Bone marrow smear
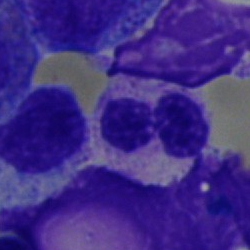

A segmented neutrophil.